Bone marrow aspirate smear
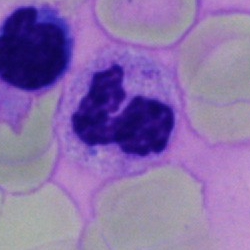 Morphology consistent with a polymorphonuclear neutrophil.